Bone marrow aspirate smear; brightfield, 40× oil-immersion objective; field centered on one cell.
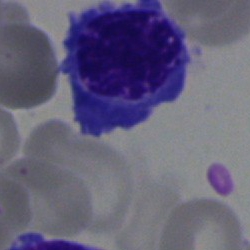
An erythroblast.